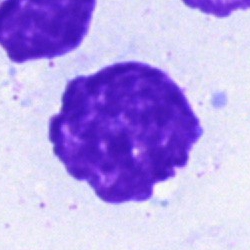
Artefact.